Bone marrow aspirate smear
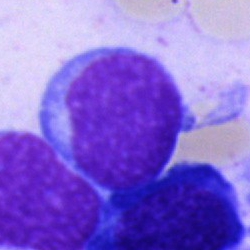
Specimen: bone marrow smear.
Cell type: blast.